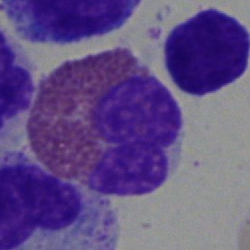
Q: What type of cell is this?
A: Eosinophilic granulocyte.